Cropped around one cell; bone marrow smear: 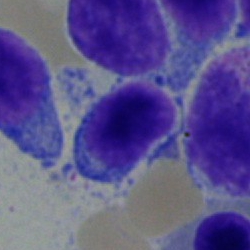Specimen: bone marrow smear.
Classification: lymphocyte.
Lineage: lymphoid.